MGG-stained. Bone marrow aspirate smear. Image size 250×250: 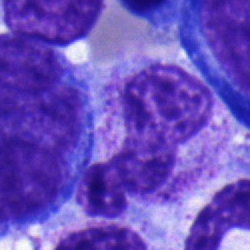 A neutrophil (band).